250×250 px. Bone marrow smear: 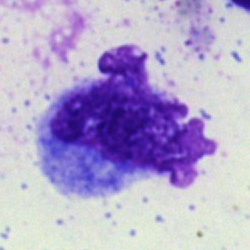

The cell shown is an artifact.